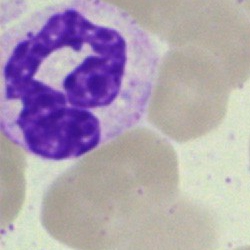Specimen: bone marrow smear.
Cell: neutrophil (segmented).